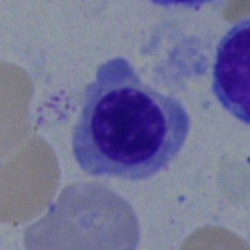
Cell: nucleated red blood cell.